Peripheral blood smear — 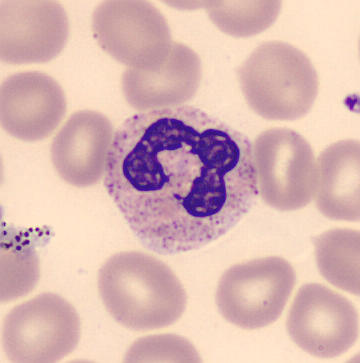

This is a neutrophil (segmented).